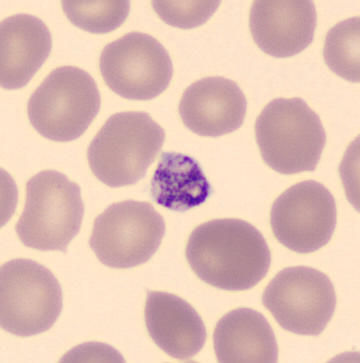
Identified as a platelet (thrombocyte).

Image: Peripheral blood film. May-Grünwald-Giemsa-stained. Image size 360×363.